Bone marrow smear. 250×250 px
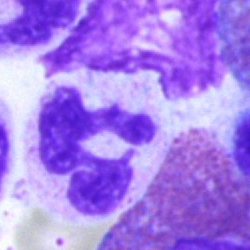

Showing a neutrophil (segmented).